Brightfield microscopy, 40× oil immersion; bone marrow smear:
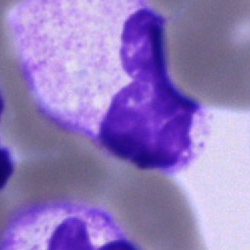

Q: What is the morphological classification of this cell?
A: This is a segmented neutrophil.